Cell of interest centered in the field; bone marrow aspirate smear — 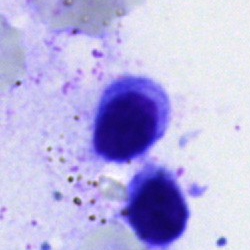This is an erythroblast.